Bone marrow smear. May-Grünwald-Giemsa/Pappenheim stain: 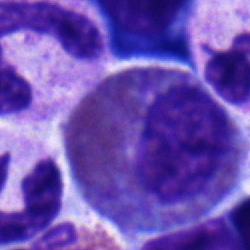Cell at the center identified as an eosinophilic granulocyte.